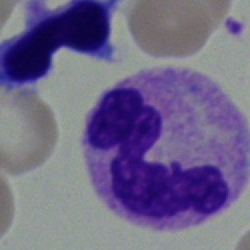The morphological class is polymorphonuclear neutrophil.